M8 digital microscope (Precipoint), 100× oil immersion; image size 400×400; peripheral blood smear:
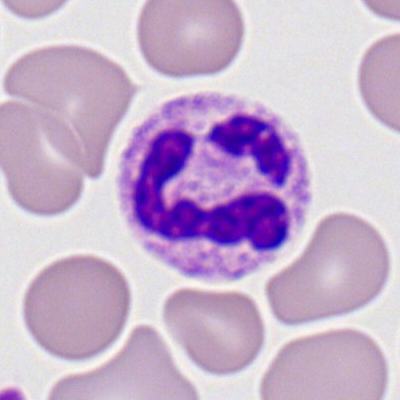Morphological class = neutrophil (segmented).